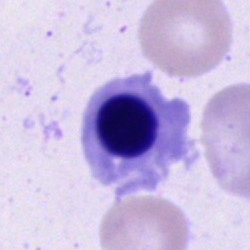

This is a nucleated red cell.